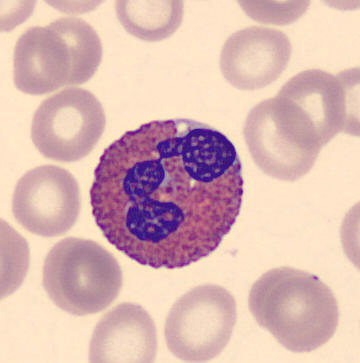 Acquisition: Imaged on a CellaVision DM96 analyser. Single-cell crop. Peripheral blood smear.

Eosinophil.